Bone marrow smear; May-Grünwald-Giemsa stain — 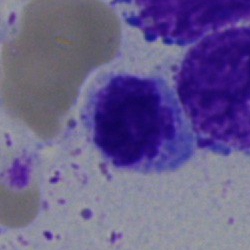

Morphology — nucleated red cell.